Bone marrow smear · brightfield microscopy, 40× oil immersion — 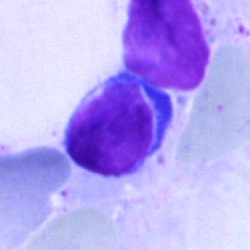The cell type is lymphocyte.